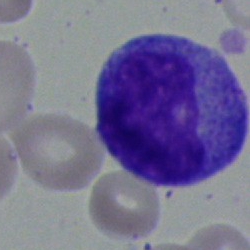

Q: What is shown here?
A: It is a myelocyte.